MGG-stained · bone marrow smear.
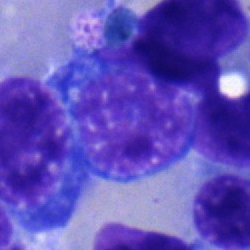

A pronormoblast.